Bone marrow aspirate smear. 40× objective, oil immersion:
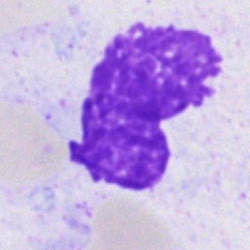Morphology consistent with an artifact.